Bone marrow smear
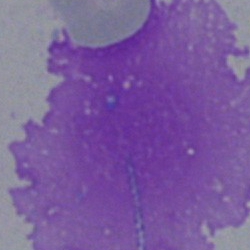

Morphology consistent with an artefact.